Bone marrow aspirate smear:
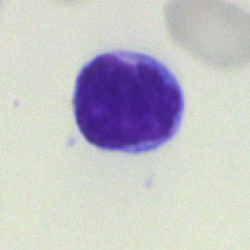Morphological class = lymphocyte.